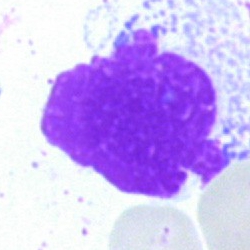 Morphology — artefact.